Peripheral blood smear
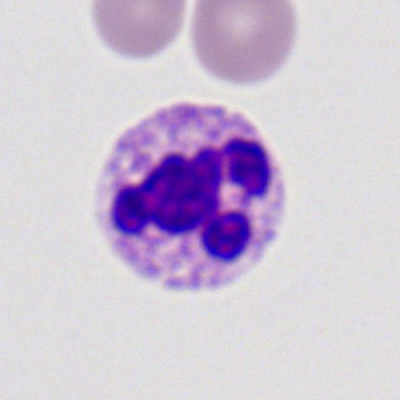
Morphological class = neutrophil (segmented).